Bone marrow smear; 250×250: 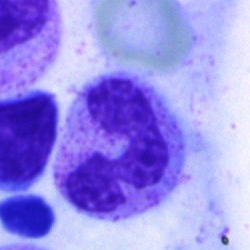
Q: Identify the cell.
A: This is a polymorphonuclear neutrophil.